Bone marrow aspirate smear
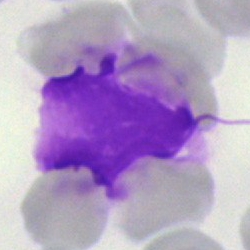
Q: What is shown here?
A: An artefact.